Single-cell crop. Brightfield microscopy, 40× oil immersion. Bone marrow aspirate smear: 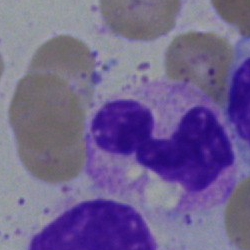

Cell — polymorphonuclear neutrophil.